Bone marrow aspirate smear.
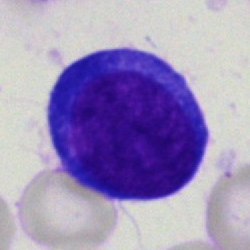This is a pronormoblast.